Bone marrow aspirate smear: 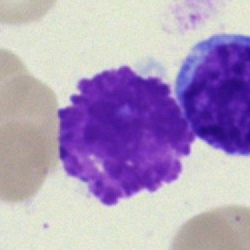 An artefact.